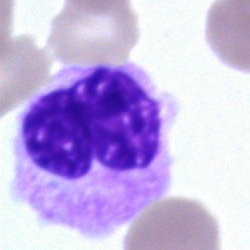
Cell type — polymorphonuclear neutrophil.